Bone marrow aspirate smear
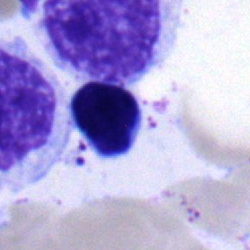
Cell = lymphocyte.